Bone marrow aspirate smear
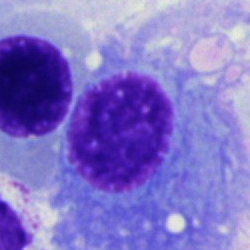 Q: Identify the cell.
A: Plasma cell.